Bone marrow smear · May-Grünwald-Giemsa stain: 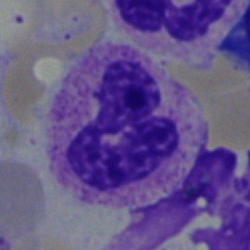
Q: Which cell type is shown here?
A: Polymorphonuclear neutrophil.